Bone marrow smear.
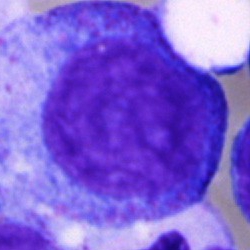Q: What cell is this?
A: Progranulocyte.